Peripheral blood smear. Cropped around one cell.
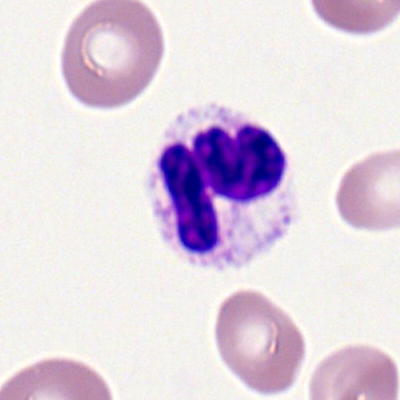 A segmented neutrophil.